Single-cell crop · 400×400 · peripheral blood film
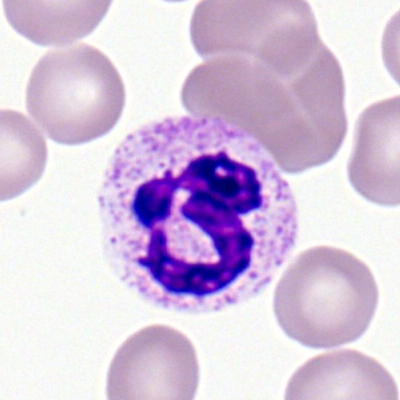

Cell: polymorphonuclear neutrophil.